Bone marrow smear · brightfield, 40× oil-immersion objective · Pappenheim-stained: 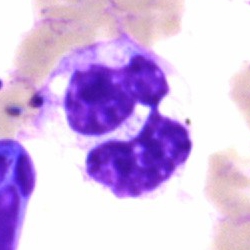

Showing a segmented neutrophil.